Bone marrow aspirate smear.
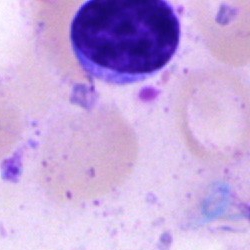Q: What is shown here?
A: A lymphocyte.